40× oil immersion; bone marrow aspirate smear.
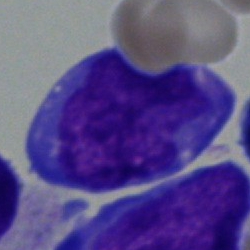 Specimen: bone marrow smear.
Classification: blast cell.